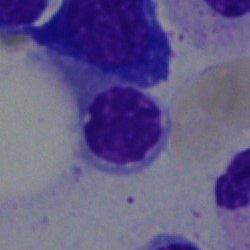
Impression — nucleated red cell.